Bone marrow smear; 40× oil immersion:
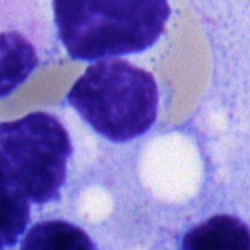

Specimen: bone marrow smear.
Classification: lymphocyte.